Image size 250×250. Bone marrow smear. May-Grünwald-Giemsa stain.
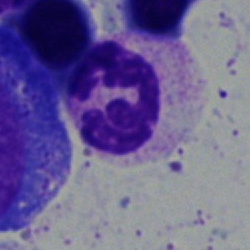 The cell type is polymorphonuclear neutrophil.